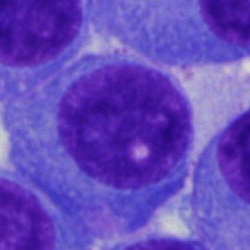Cell: plasmacyte.